Bone marrow smear; May-Grünwald-Giemsa stain:
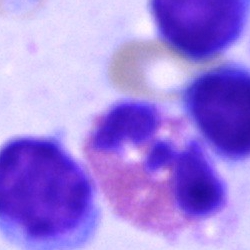
The cell type is eosinophil.